Bone marrow aspirate smear · Pappenheim-stained:
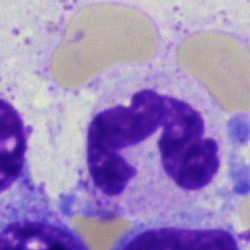Showing a segmented neutrophil.